Bone marrow aspirate smear:
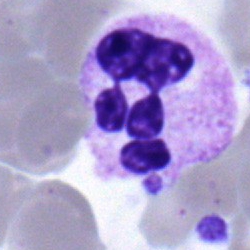
This is a neutrophil (segmented).